MGG-stained. Bone marrow smear:
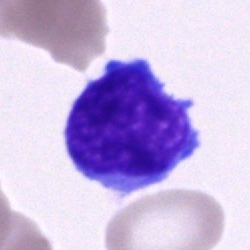Impression → blast cell.